100× oil immersion, 14.14 px/µm. Peripheral blood film
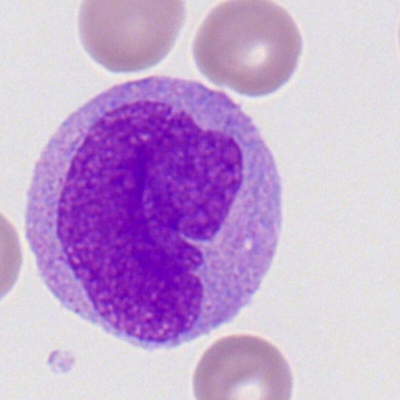Morphological class: myeloid blast.